Brightfield, 40× oil-immersion objective; bone marrow smear; May-Grünwald-Giemsa/Pappenheim stain — 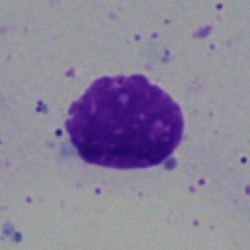 Morphology consistent with an artifact.